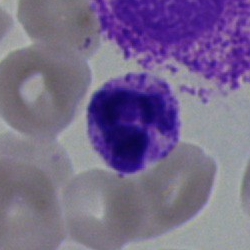 Bone marrow aspirate smear, cell at the center — neutrophil (segmented).